Single-cell crop · bone marrow aspirate smear — 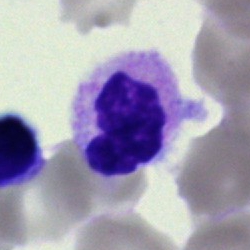

Showing a segmented neutrophil.